Bone marrow aspirate smear
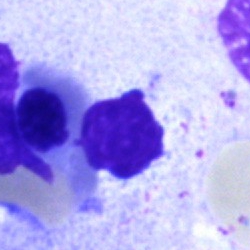 Morphology consistent with an artefact.